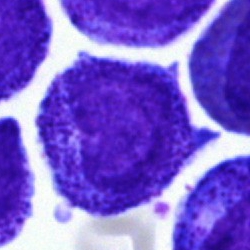 Morphology consistent with a myelocyte.